250 by 250 pixels; brightfield, 40× oil-immersion objective; bone marrow smear: 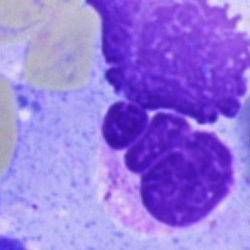 Morphology — artifact.